Bone marrow smear: 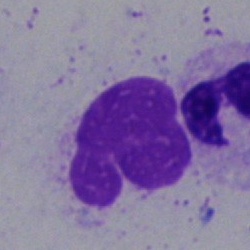Morphology consistent with an artifact.